Cropped around one cell. Bone marrow smear. 250×250:
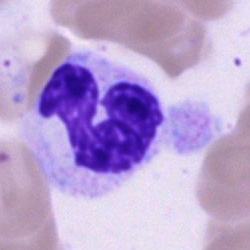
Morphological class: polymorphonuclear neutrophil.